Bone marrow smear. Cropped around one cell.
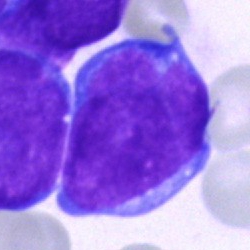 Cell = blast.